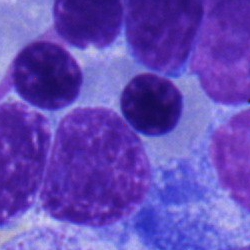

{"cell_type": "erythroblast"}